Bone marrow smear:
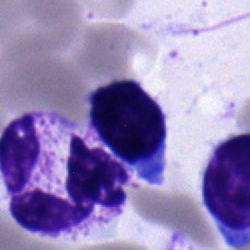 Morphology consistent with a lymphocyte.